Bone marrow smear
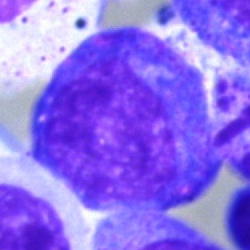

{"cell_type": "promyelocyte", "lineage": "myeloid"}